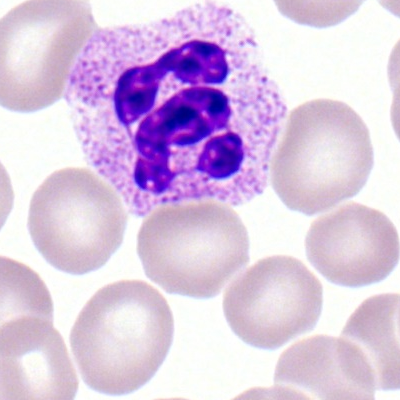Peripheral blood smear showing a polymorphonuclear neutrophil.